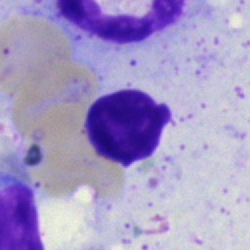 Q: What is shown here?
A: Artefact.